Brightfield, 40× oil-immersion objective; bone marrow aspirate smear:
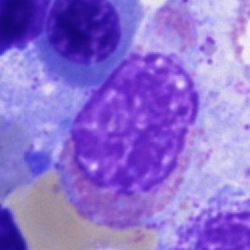Morphology consistent with an eosinophilic granulocyte.